Bone marrow smear.
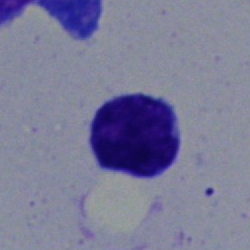A lymphocyte.